Bone marrow smear.
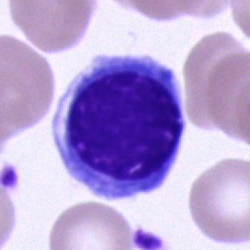

Impression — nucleated red cell.